40× oil immersion. Bone marrow smear — 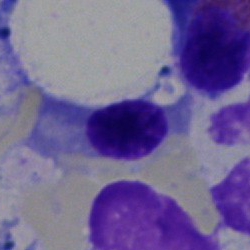Q: What is shown here?
A: A nucleated red blood cell.